Bone marrow aspirate smear: 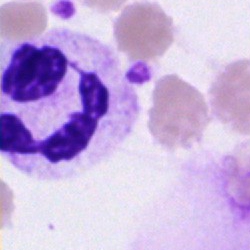Cell type = segmented neutrophil.